May-Grünwald-Giemsa/Pappenheim stain · 40× objective, oil immersion · bone marrow smear.
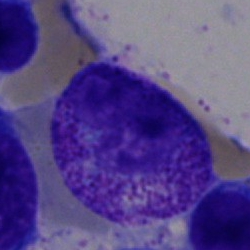
The cell shown is a myelocyte.